Bone marrow aspirate smear.
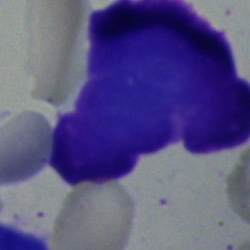

A plasmacyte.